Bone marrow aspirate smear
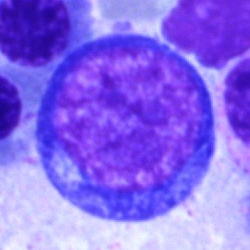Classification — erythroblast.